Bone marrow aspirate smear. Cropped around one cell. Brightfield, 40× oil-immersion objective — 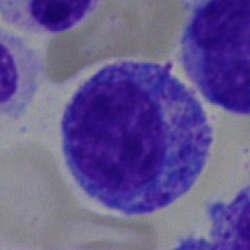

Cell — promyelocyte.